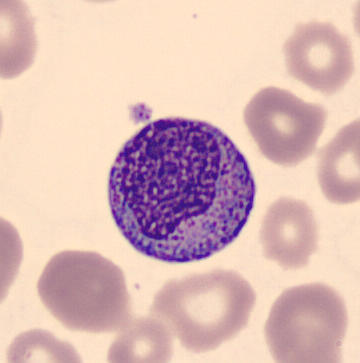 Preparation: MGG-stained; peripheral blood film.
Classification: myelocyte.